MGG-stained; brightfield microscopy, 40× oil immersion; bone marrow aspirate smear:
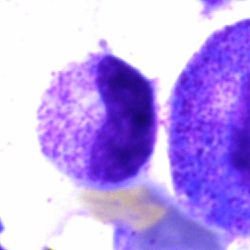Specimen: bone marrow smear.
Morphological class: band-form neutrophil.
Lineage: myeloid.